Bone marrow aspirate smear: 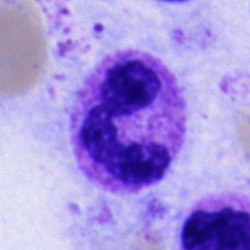Q: Identify the cell.
A: Neutrophil (segmented).